Bone marrow smear · MGG-stained: 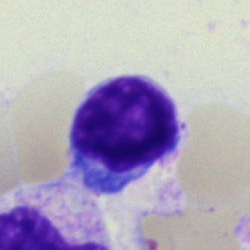

Lymphocyte.